Bone marrow aspirate smear; 250×250: 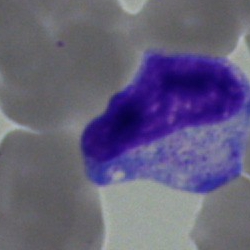The cell shown is a myelocyte.